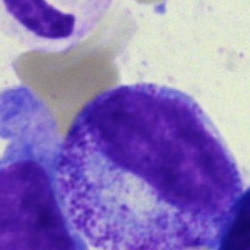

Q: What type of cell is this?
A: It is a progranulocyte.